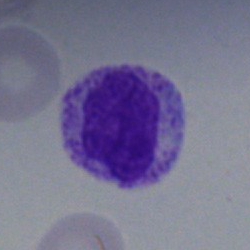 Q: What cell is this?
A: This is a myelocyte.